Bone marrow smear
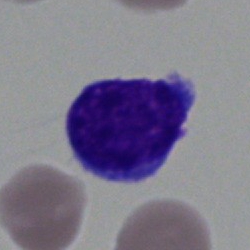Morphology — lymphocyte.